Peripheral blood smear — 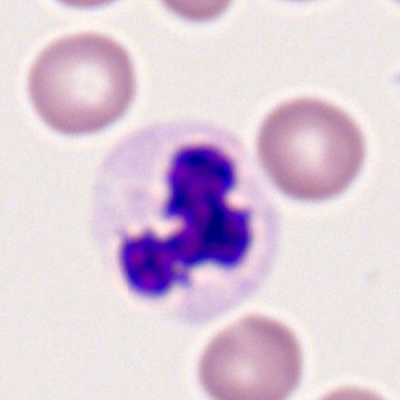
Q: What is the morphological classification of this cell?
A: A segmented neutrophil.